Brightfield, 40× oil-immersion objective. MGG-stained. Bone marrow smear
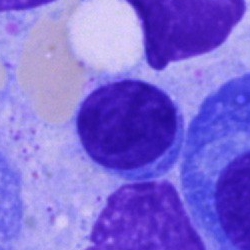 Morphology consistent with a lymphocyte.